Bone marrow aspirate smear — 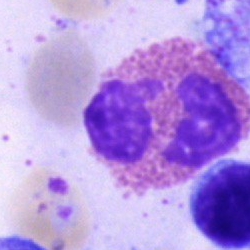
Cell type = eosinophil.